Bone marrow aspirate smear.
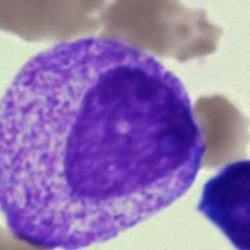

Showing a myelocyte.